Bone marrow aspirate smear
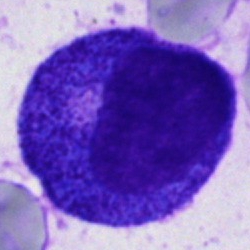

Morphology consistent with a progranulocyte.